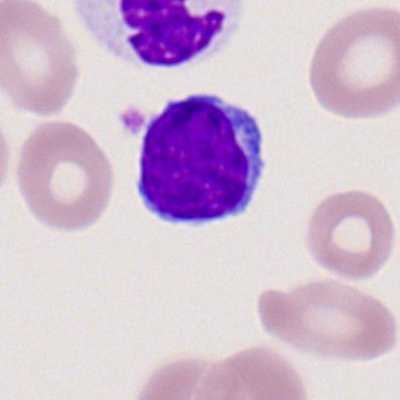 Cell type: typical lymphocyte.